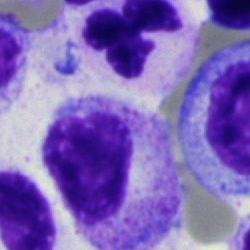
The classification is myelocyte.